Bone marrow smear · May-Grünwald-Giemsa/Pappenheim stain · brightfield microscopy, 40× oil immersion:
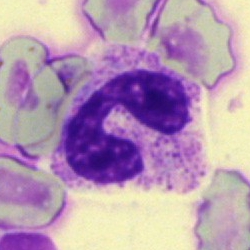

Q: What cell is this?
A: A segmented neutrophil.